Bone marrow smear. 250×250
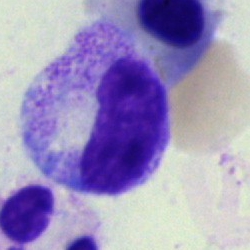 Cell — myelocyte.